Field centered on one cell; bone marrow aspirate smear.
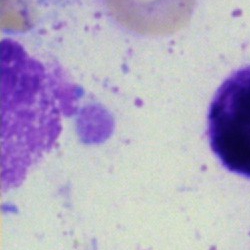
The classification is artifact.